Romanowsky-type stain · peripheral blood smear: 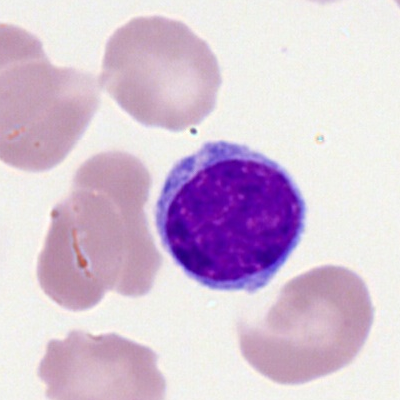
A typical lymphocyte.